Bone marrow smear — 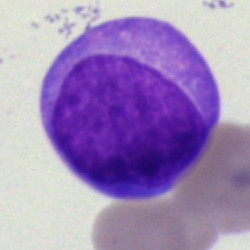 Specimen: bone marrow smear.
Cell: blast.